Bone marrow smear · MGG-stained — 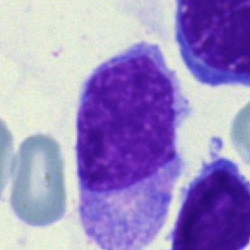
Monocyte.